Bone marrow smear.
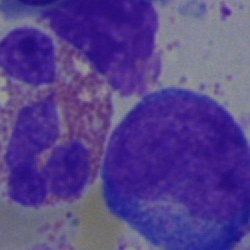

The cell type is eosinophilic granulocyte.